250×250 px; cell of interest centered in the field; bone marrow aspirate smear
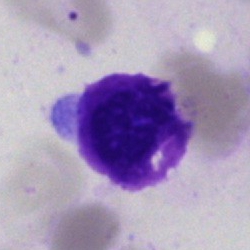

The morphological class is artefact.